Bone marrow aspirate smear.
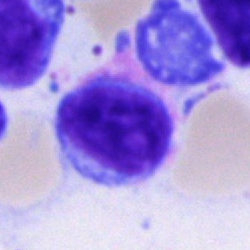
Specimen: bone marrow smear.
Cell type: lymphocyte.
Lineage: lymphoid.